Pappenheim-stained; bone marrow smear:
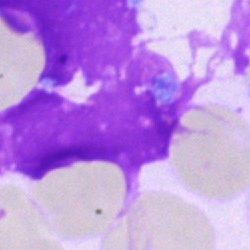

Specimen: bone marrow aspirate smear.
Cell: artefact.